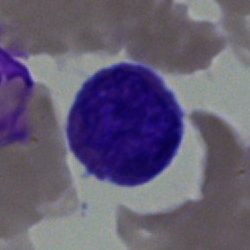
The classification is lymphocyte.